Bone marrow smear: 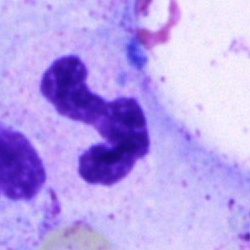
This is a neutrophil (segmented).